Bone marrow smear. MGG-stained
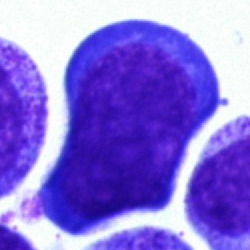

Showing a pronormoblast.